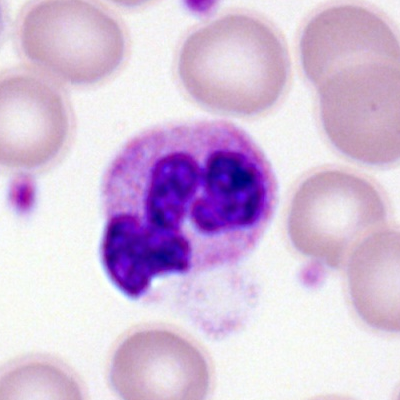 The classification is polymorphonuclear neutrophil.